Bone marrow smear.
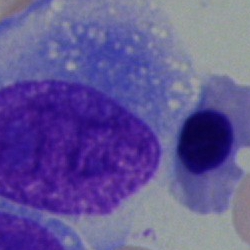

This is a blast.